Bone marrow aspirate smear. Cell of interest centered in the field:
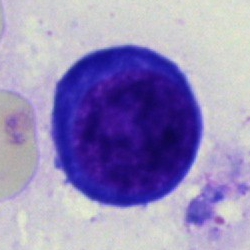
Specimen: bone marrow aspirate smear.
Cell: nucleated red blood cell.